Cropped around one cell. Bone marrow aspirate smear.
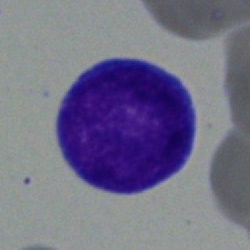
This is a blast cell.